Bone marrow aspirate smear — 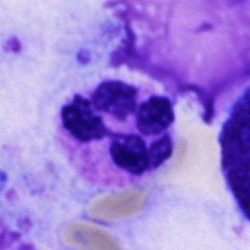 Q: What cell is this?
A: Polymorphonuclear neutrophil.